Bone marrow aspirate smear.
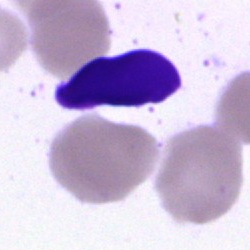Morphology — artifact.